250×250 px · bone marrow smear · May-Grünwald-Giemsa stain:
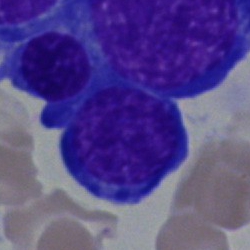

Showing a nucleated red blood cell.